Cropped around one cell · peripheral blood smear · Romanowsky stain: 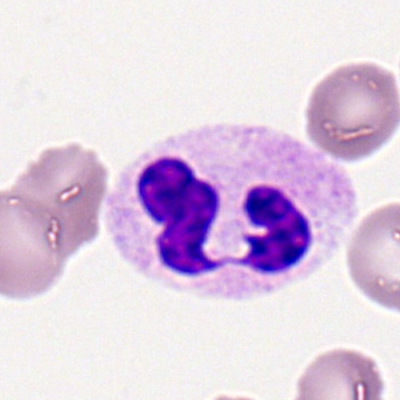

The cell shown is a neutrophil (segmented).